Bone marrow aspirate smear
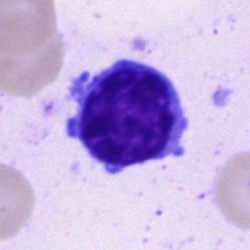 Lymphocyte.